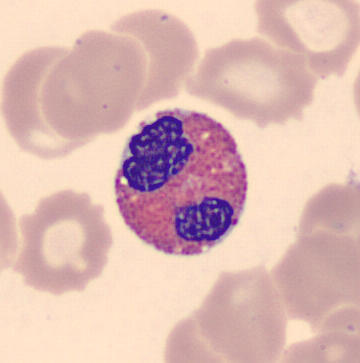Q: Which cell type is shown here?
A: It is an eosinophilic granulocyte. Imaged on a CellaVision DM96 analyser; peripheral blood film.